Bone marrow smear.
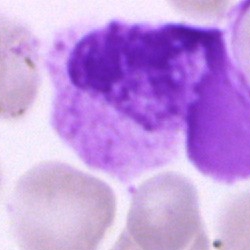
This is an artifact.